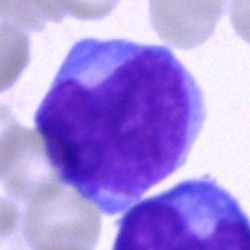A blast cell on a bone marrow smear.